Bone marrow aspirate smear.
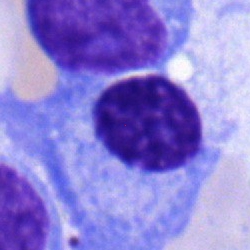 A plasma cell.